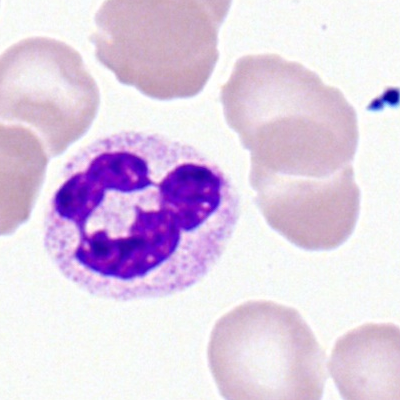

The cell is segmented neutrophil.